Bone marrow smear; 250×250 px — 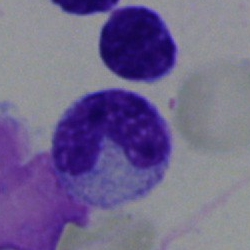

Showing a stab cell.